Bone marrow aspirate smear; Pappenheim-stained.
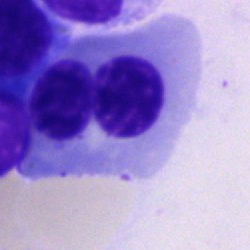
{"cell_type": "normoblast"}